Bone marrow smear. Pappenheim-stained. Brightfield, 40× oil-immersion objective — 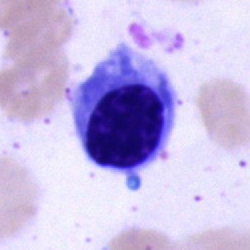Specimen: bone marrow smear.
Cell type: nucleated red cell.
Lineage: erythroid.